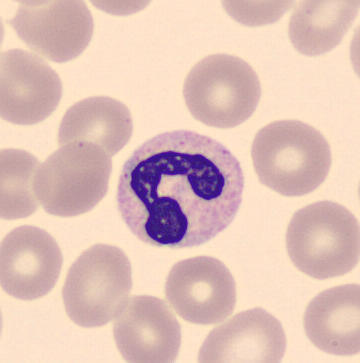
Q: What is shown here?
A: A polymorphonuclear neutrophil.